Bone marrow smear: 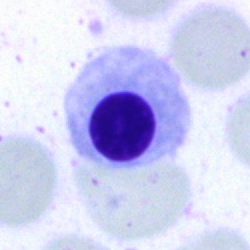

Classification: nucleated red blood cell.